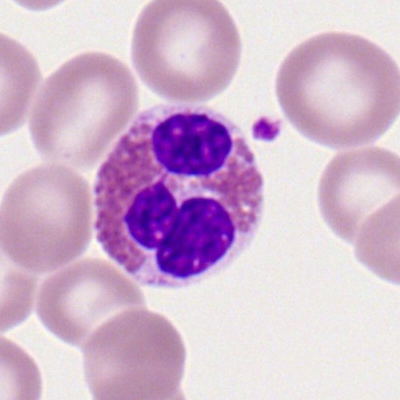 Peripheral blood film, cell at the center — eosinophil.